Bone marrow smear
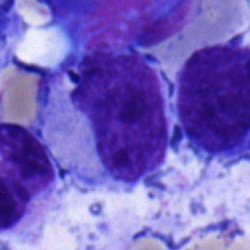

Specimen: bone marrow aspirate smear.
Morphological class: metamyelocyte.
Lineage: myeloid.